Bone marrow smear.
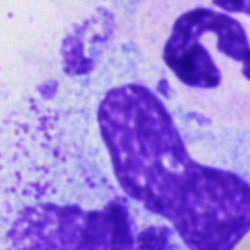

Artifact.